Bone marrow smear.
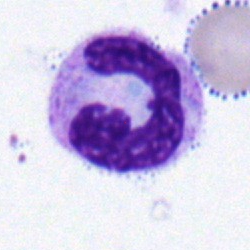
Classification — stab cell.